Bone marrow smear: 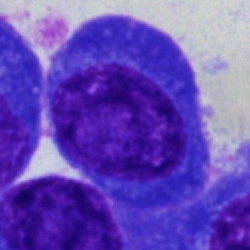Cell at the center identified as a plasmacyte.